Bone marrow smear.
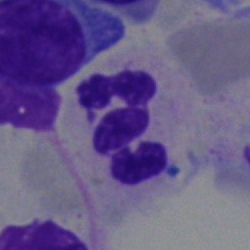

Cell at the center identified as a segmented neutrophil.